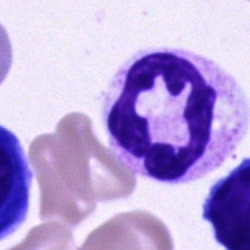 Cell type — polymorphonuclear neutrophil.